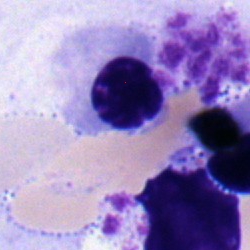 Specimen: bone marrow aspirate smear.
Cell: nucleated red blood cell.